Field centered on one cell; Romanowsky-stained; peripheral blood film: 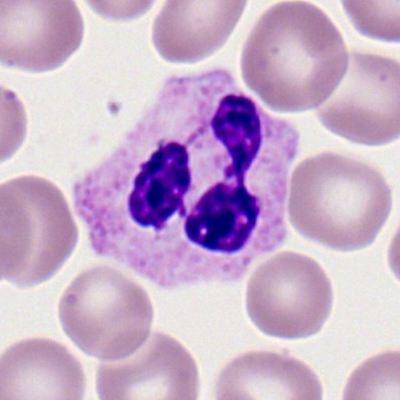
Q: What cell is this?
A: Segmented neutrophil.